Bone marrow aspirate smear:
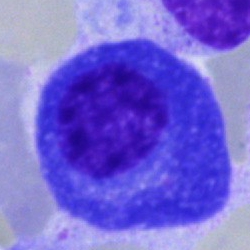

Morphology consistent with a plasmacyte.